Bone marrow aspirate smear: 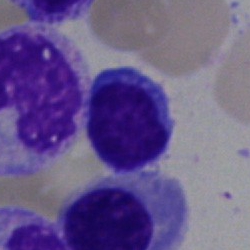

This is a lymphocyte.